Peripheral blood smear.
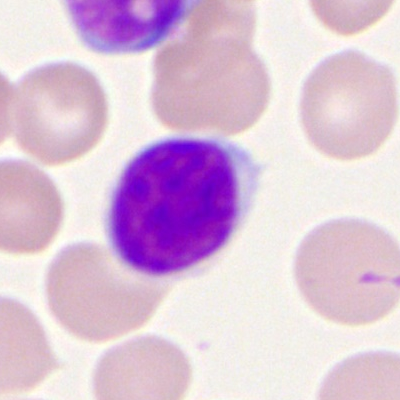

Q: What type of cell is this?
A: This is a lymphocyte.